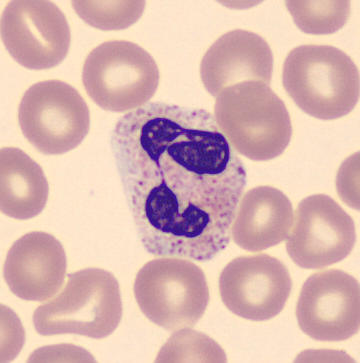 Acquisition: MGG stain · 360 by 363 pixels · peripheral blood film. Showing a polymorphonuclear neutrophil.